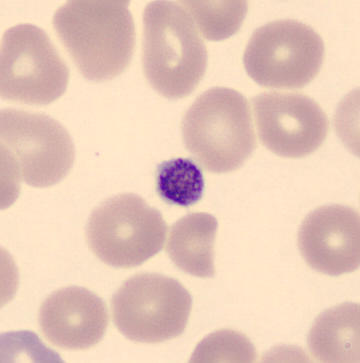

Image: Peripheral blood film.

Q: What is this?
A: It is a platelet (thrombocyte).